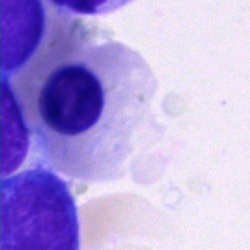 Single-cell crop from a bone marrow smear: normoblast.